MGG-stained · bone marrow aspirate smear
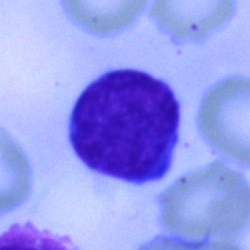Q: Which cell type is shown here?
A: A lymphocyte.